Bone marrow smear; 250 by 250 pixels
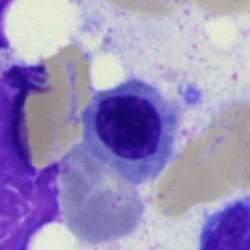

This is a nucleated red blood cell.